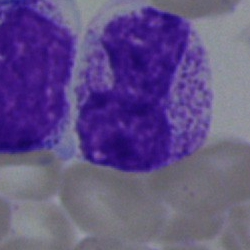

Band neutrophil.